Bone marrow aspirate smear. Image size 250×250
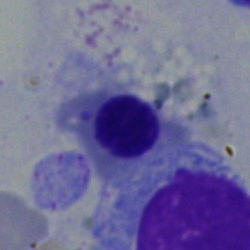
Q: Which cell type is shown here?
A: An erythroblast.